Bone marrow aspirate smear: 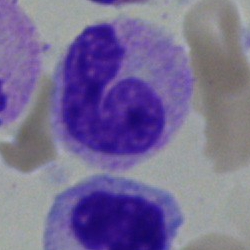
The cell shown is a band neutrophil.